MGG-stained; bone marrow aspirate smear; 250×250.
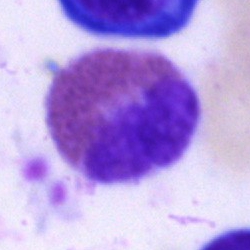

{"cell_type": "eosinophil", "lineage": "myeloid"}